Bone marrow aspirate smear: 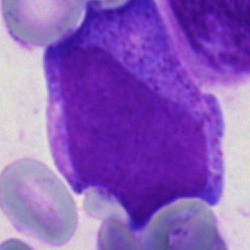Morphological class — blast.